Bone marrow smear · cropped around one cell
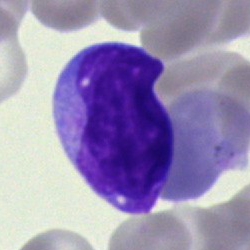
A blast.